Bone marrow aspirate smear — 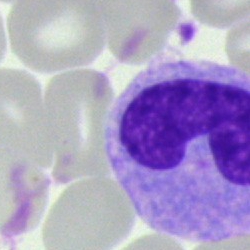

The classification is monocyte.